Bone marrow smear. 40× oil immersion: 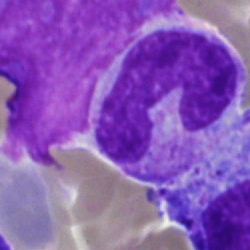Classification — stab cell.